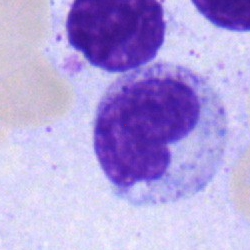 {"cell_type": "metamyelocyte", "lineage": "myeloid"}